Bone marrow aspirate smear · May-Grünwald-Giemsa/Pappenheim stain
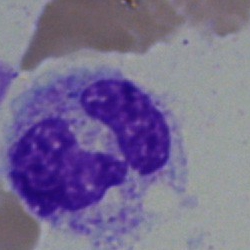Specimen: bone marrow aspirate smear.
Morphological class: segmented neutrophil.
Lineage: myeloid.